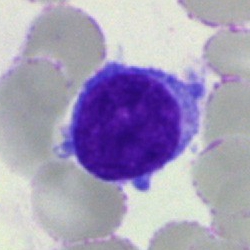

Cell type: lymphocyte.